MGG-stained. 250×250 px. Bone marrow smear:
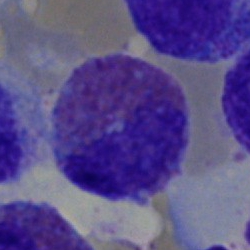 Cell: eosinophil.